Image size 250×250 · bone marrow smear · cropped around one cell: 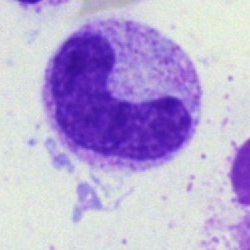Q: What is the morphological classification of this cell?
A: A neutrophil (band).